Peripheral blood film. Field centered on one cell. 400 by 400 pixels
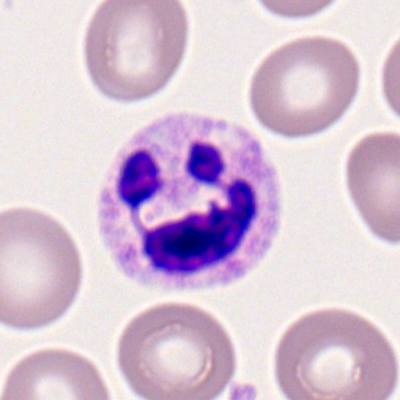

Morphological class = neutrophil (segmented).